May-Grünwald-Giemsa stain; cell of interest centered in the field; bone marrow aspirate smear.
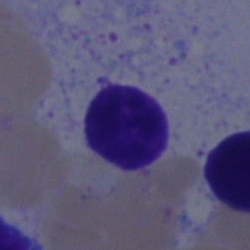Lymphocyte.